Bone marrow smear: 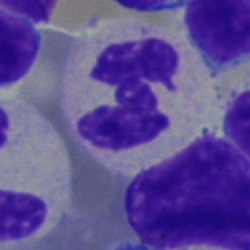
{"cell_type": "neutrophil (segmented)"}